Image size 250×250; bone marrow aspirate smear.
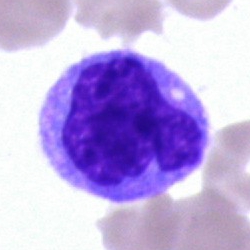 Impression — monocyte.